Bone marrow smear: 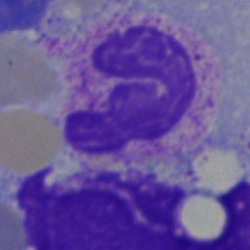 Q: What is shown here?
A: It is a segmented neutrophil.